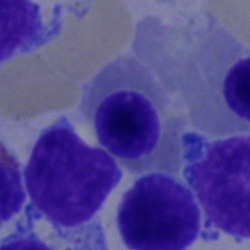Q: What is the morphological classification of this cell?
A: It is a normoblast.